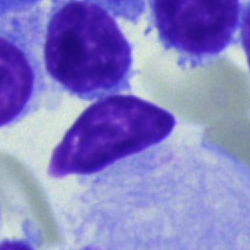Impression → lymphocyte.